Bone marrow smear. 250×250:
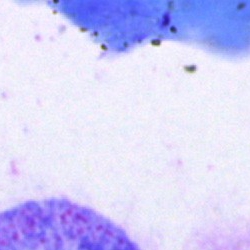Morphological class — artefact.